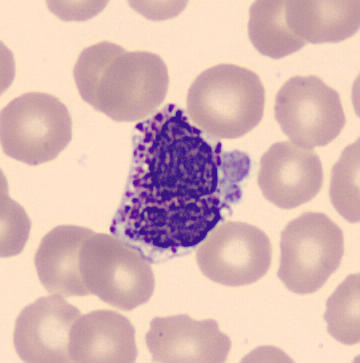 Preparation: Peripheral blood smear.

{"cell_type": "basophil", "lineage": "myeloid"}